Bone marrow aspirate smear · May-Grünwald-Giemsa/Pappenheim stain: 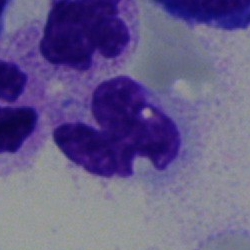The cell shown is a polymorphonuclear neutrophil.